Image size 250×250 · MGG-stained · bone marrow smear:
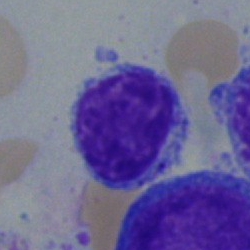Showing a lymphocyte.